Bone marrow aspirate smear. Field centered on one cell.
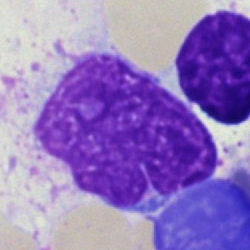 {"cell_type": "artifact"}